Bone marrow smear.
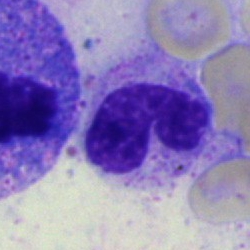 Morphology consistent with a neutrophil (band).